Bone marrow smear — 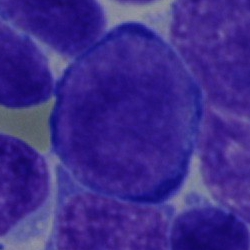 {"cell_type": "blast cell"}